Bone marrow aspirate smear; Pappenheim-stained:
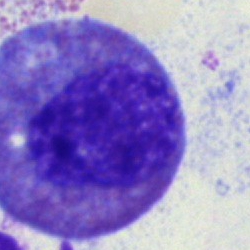

Eosinophil.